Field centered on one cell · bone marrow aspirate smear · May-Grünwald-Giemsa stain.
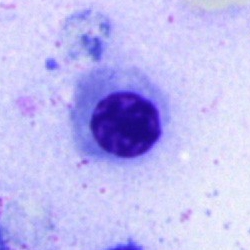 Classification = normoblast.